Single-cell crop; bone marrow aspirate smear
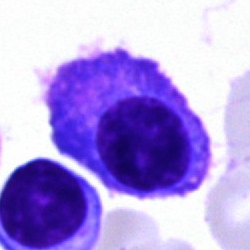

Morphology → plasma cell.